Bone marrow aspirate smear; May-Grünwald-Giemsa stain: 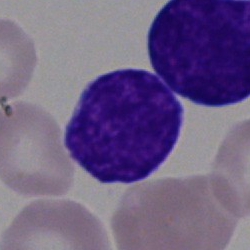 Blast cell.